Pappenheim-stained; cropped around one cell; bone marrow smear: 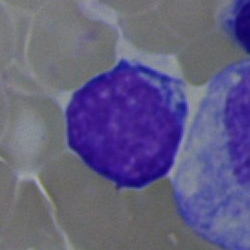Lymphocyte.